Cropped around one cell · brightfield, 40× oil-immersion objective · bone marrow smear — 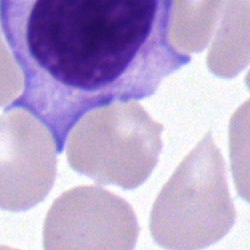
Morphology consistent with a lymphocyte.